Bone marrow aspirate smear — 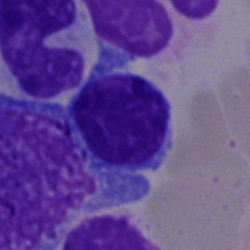
Q: What is the morphological classification of this cell?
A: Lymphocyte.